Pappenheim-stained. Bone marrow smear:
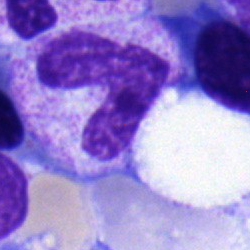
Specimen: bone marrow aspirate smear.
Morphological class: neutrophil (band).